Bone marrow aspirate smear:
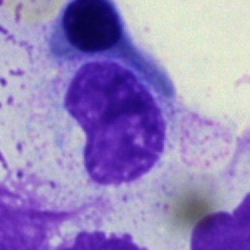
Morphology — metamyelocyte.